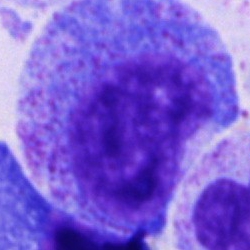

Cell at the center identified as a promyelocyte.